Bone marrow aspirate smear; May-Grünwald-Giemsa/Pappenheim stain: 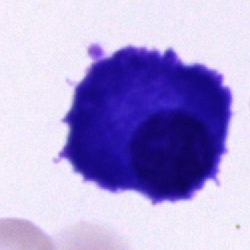
This is a plasmacyte.